Single-cell crop; bone marrow aspirate smear; May-Grünwald-Giemsa/Pappenheim stain: 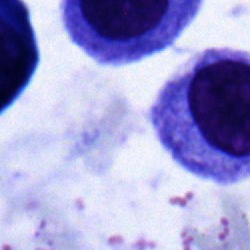
Specimen: bone marrow smear.
Morphological class: plasma cell.
Lineage: lymphoid.